Peripheral blood smear: 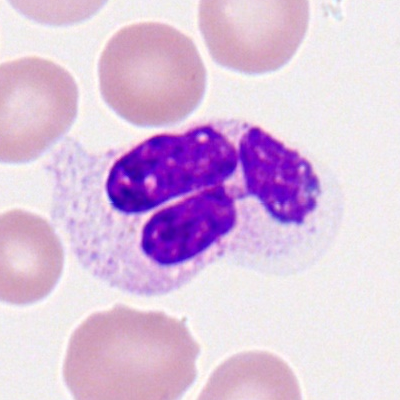 {"cell_type": "neutrophil (segmented)"}